Bone marrow aspirate smear · 40× objective, oil immersion.
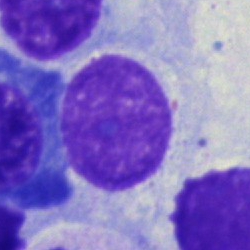

Specimen: bone marrow aspirate smear.
Cell: artefact.